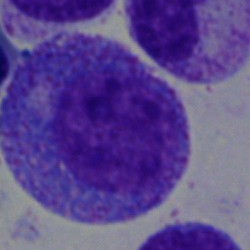

Cell at the center identified as a progranulocyte.